Bone marrow smear.
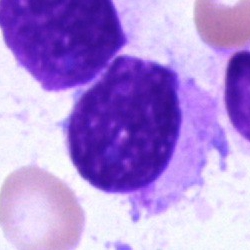 Morphological class: plasmacyte.